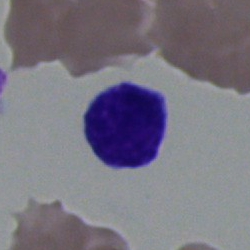 A lymphocyte.